Bone marrow smear — 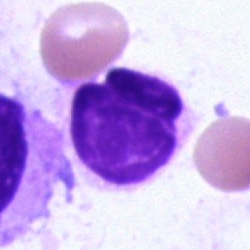 Showing an artifact.